Bone marrow smear: 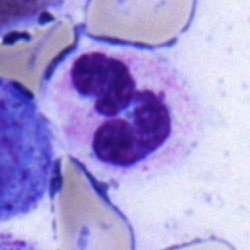 Q: Which cell type is shown here?
A: This is a neutrophil (segmented).